Bone marrow aspirate smear.
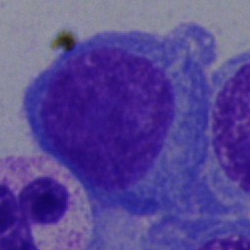
{"cell_type": "plasma cell"}